Bone marrow smear — 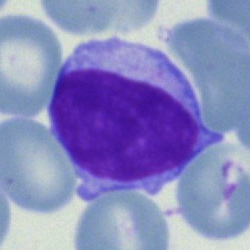

Lymphocyte.